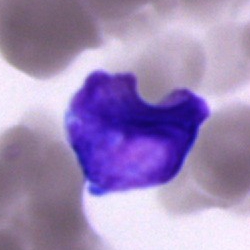

Single-cell crop from a bone marrow smear: lymphocyte.